Single-cell crop · bone marrow smear
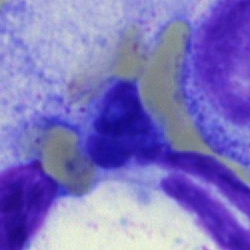

An artefact.